Bone marrow smear · image size 250×250
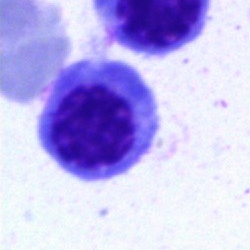
Classification = nucleated red cell.